Peripheral blood smear: 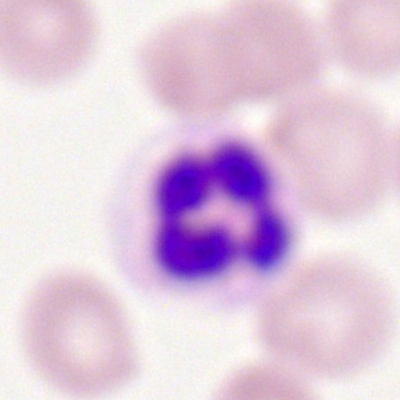Showing a segmented neutrophil.